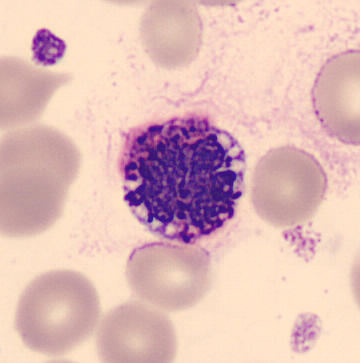 Peripheral blood film.

Cell type: basophil.